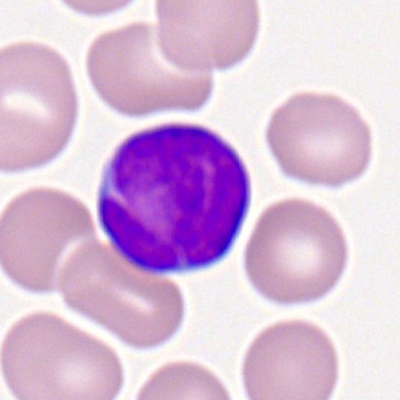 Cell: myeloblast.